Bone marrow aspirate smear: 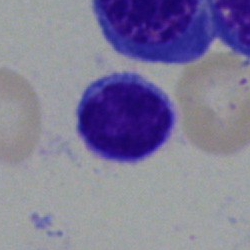
Specimen: bone marrow smear.
Cell type: lymphocyte.
Lineage: lymphoid.